250×250 px · single-cell crop · bone marrow smear: 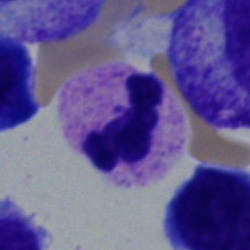
Morphology consistent with a polymorphonuclear neutrophil.